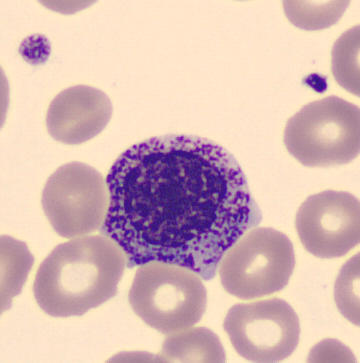Q: What type of cell is this?
A: A myelocyte. Preparation: Cropped around one cell. Peripheral blood smear.